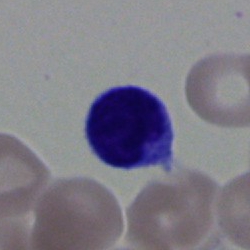This is a lymphocyte.